Single-cell crop · bone marrow aspirate smear.
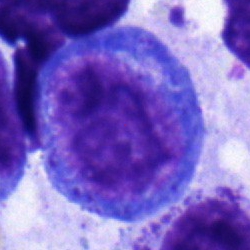
Showing a pronormoblast.